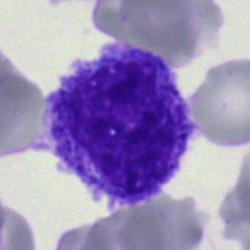

Q: Which cell type is shown here?
A: This is a myelocyte.